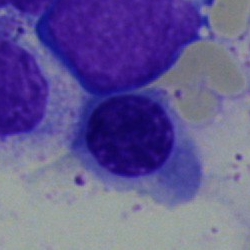Q: Identify the cell.
A: A nucleated red cell.